Bone marrow aspirate smear:
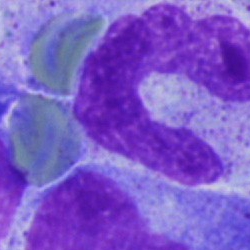 Morphology → stab cell.